Bone marrow smear — 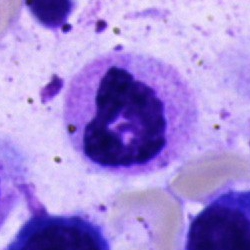 {"cell_type": "neutrophil (segmented)", "lineage": "myeloid"}